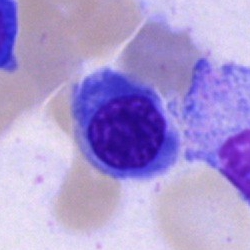 Single-cell crop from a bone marrow smear: normoblast.